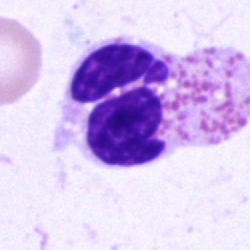

Impression → neutrophil (segmented).